Bone marrow aspirate smear:
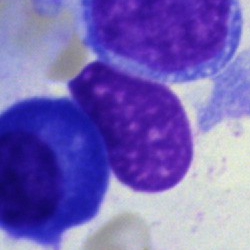
A plasma cell.